Bone marrow aspirate smear · Pappenheim-stained.
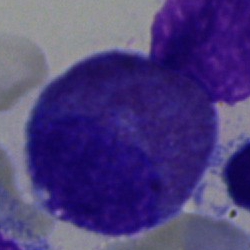Eosinophil.